Field centered on one cell; bone marrow aspirate smear:
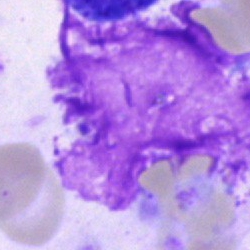Cell type: artefact.